Bone marrow smear · MGG-stained · 250×250 px.
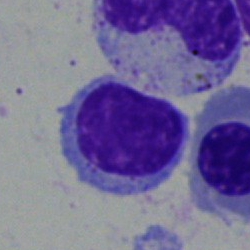

Specimen: bone marrow aspirate smear.
Cell: lymphocyte.
Lineage: lymphoid.